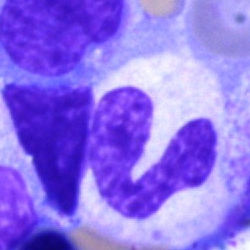

The cell shown is a neutrophil (band).